Bone marrow smear.
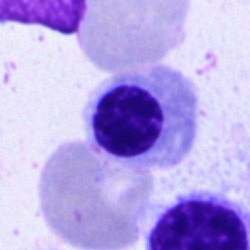

Q: Which cell type is shown here?
A: A nucleated red cell.